Bone marrow aspirate smear:
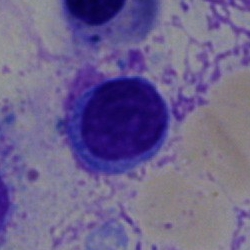 A nucleated red blood cell.